400×400 · peripheral blood smear — 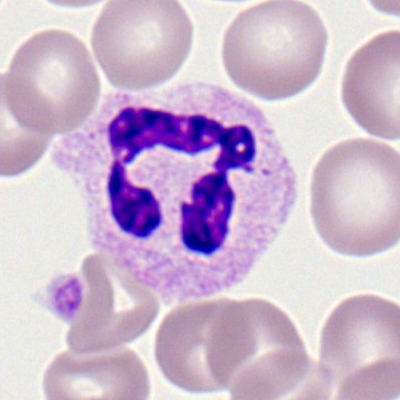

Cell: polymorphonuclear neutrophil.